Bone marrow aspirate smear: 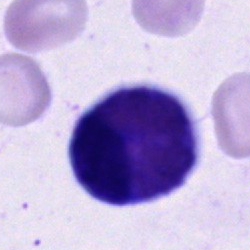 Morphology → unidentifiable cell.